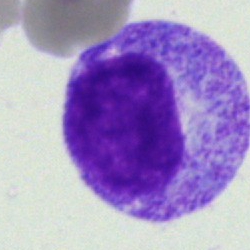

Q: Which cell type is shown here?
A: Myelocyte.